Bone marrow smear — 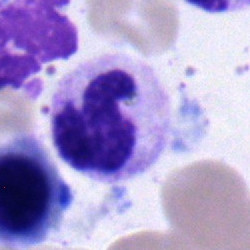

Morphological class — polymorphonuclear neutrophil.